Bone marrow smear.
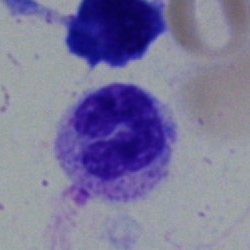

The cell shown is a polymorphonuclear neutrophil.